Bone marrow smear
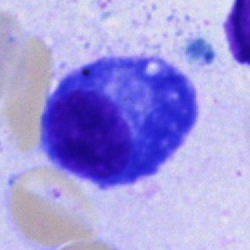Cell type = plasmacyte.